Bone marrow aspirate smear
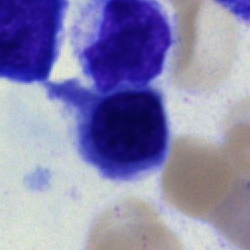 Classification — erythroblast.